Bone marrow aspirate smear
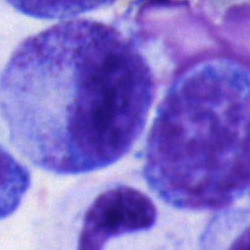
Monocyte.